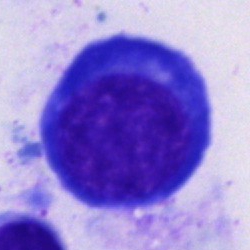
{"cell_type": "normoblast", "lineage": "erythroid"}